250×250 px · bone marrow aspirate smear — 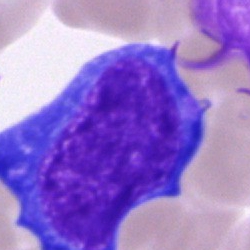

Cell — proerythroblast.